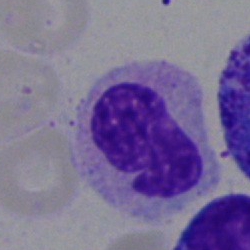Classification — polymorphonuclear neutrophil.